Bone marrow aspirate smear:
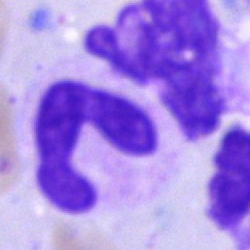
Band neutrophil.